Bone marrow aspirate smear:
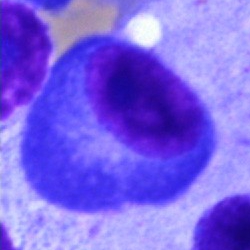Cell type — plasmacyte.